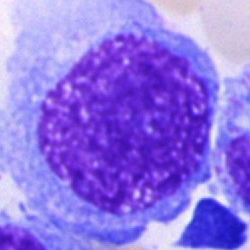 Specimen: bone marrow smear.
Cell: blast cell.